Peripheral blood smear; Romanowsky-stained: 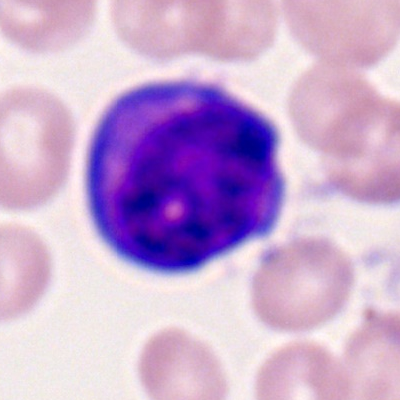
Morphology consistent with a myeloblast.